Bone marrow aspirate smear · 40× oil immersion · May-Grünwald-Giemsa stain
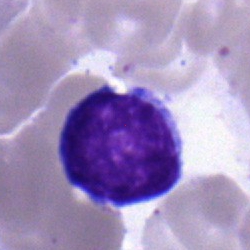Lymphocyte.